Bone marrow aspirate smear:
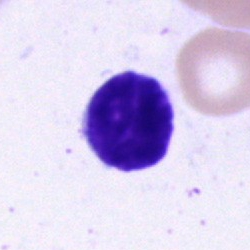 Q: What type of cell is this?
A: Lymphocyte.